Bone marrow smear:
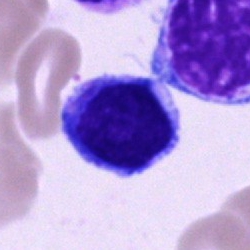
This is a lymphocyte.